250×250 px. Bone marrow smear — 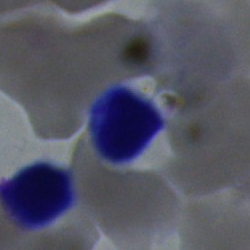

{"cell_type": "lymphocyte", "lineage": "lymphoid"}